Bone marrow aspirate smear: 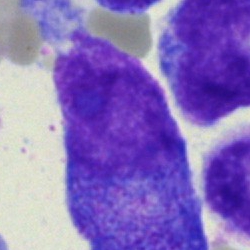 A promyelocyte.